Bone marrow aspirate smear: 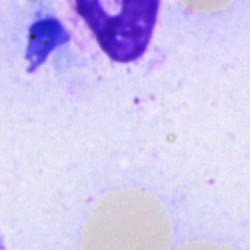

An artifact.